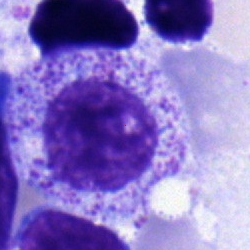

Morphology → myelocyte.